Peripheral blood film; 400×400; Romanowsky-type stain:
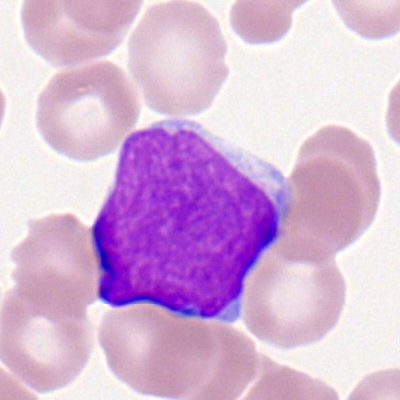
Morphology — myeloblast.